Bone marrow smear:
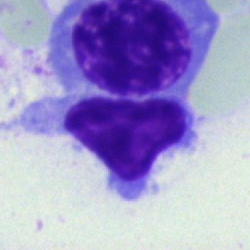 Morphology — lymphocyte.